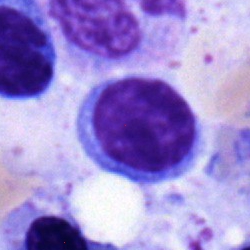 Q: Identify the cell.
A: This is a lymphocyte.